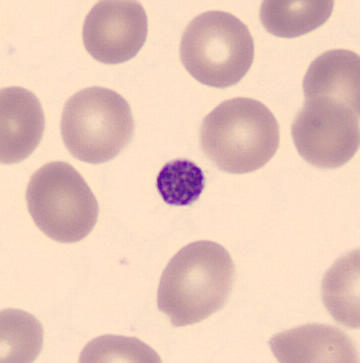

Peripheral blood film. Q: What is this?
A: A thrombocyte.